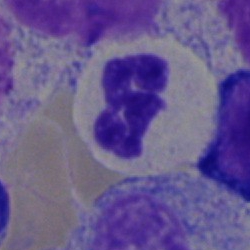 Q: Identify the cell.
A: It is a segmented neutrophil.